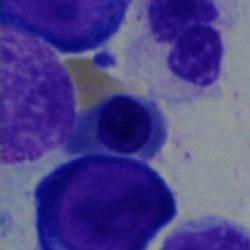Specimen: bone marrow aspirate smear.
Cell type: normoblast.
Lineage: erythroid.